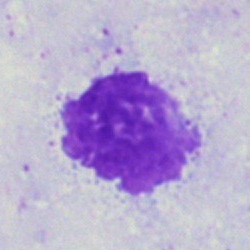 The cell shown is an artefact.